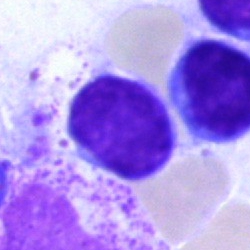 Morphology → lymphocyte.